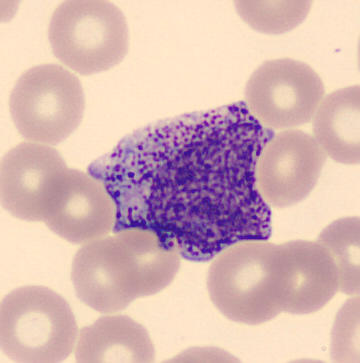 Myelocyte. Image: Peripheral blood film. Single-cell crop.